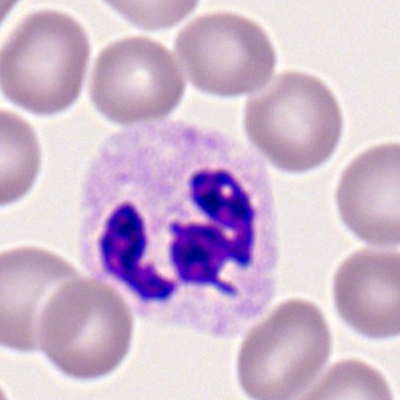

Cell type: segmented neutrophil.